Bone marrow aspirate smear.
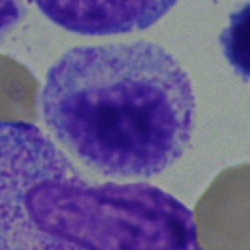

Morphology consistent with a myelocyte.